250×250. 40× objective, oil immersion. Bone marrow aspirate smear: 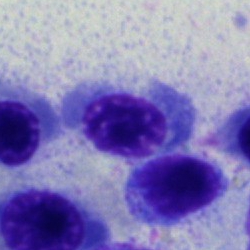

Morphology consistent with a nucleated red blood cell.